Field centered on one cell; bone marrow smear: 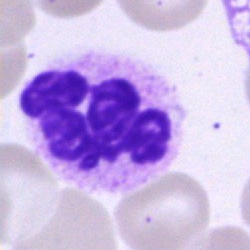
Q: What is shown here?
A: It is a segmented neutrophil.